Peripheral blood film
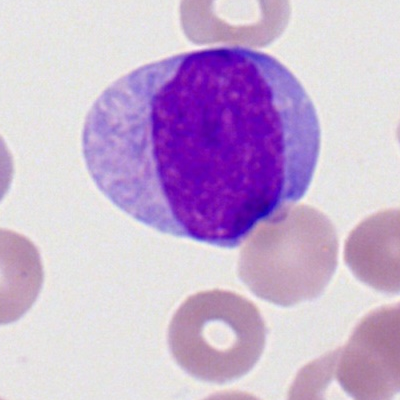

Q: What cell is this?
A: A myeloblast.